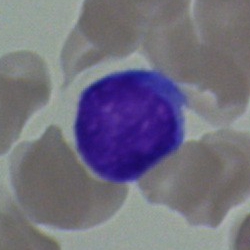

A lymphocyte on a bone marrow smear.